Bone marrow smear:
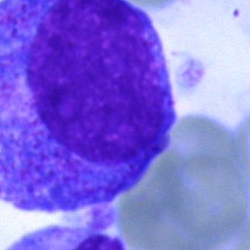
Classification — promyelocyte.